Bone marrow smear: 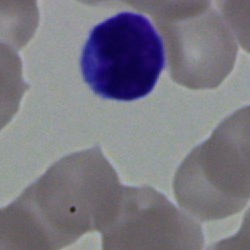

Specimen: bone marrow smear.
Cell type: lymphocyte.